Bone marrow smear: 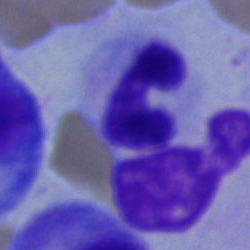
Band neutrophil.